Bone marrow smear. Cropped around one cell. Brightfield microscopy, 40× oil immersion — 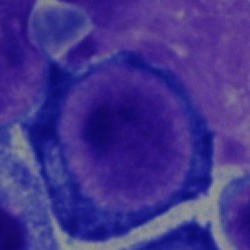Q: What is shown here?
A: A pronormoblast.